Brightfield, 40× oil-immersion objective. Cropped around one cell. Bone marrow aspirate smear: 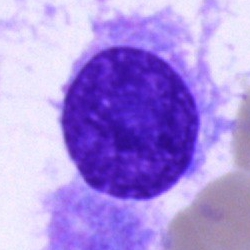
Specimen: bone marrow aspirate smear.
Cell type: plasmacyte.
Lineage: lymphoid.